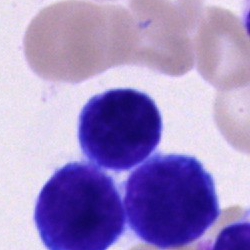Classification — lymphocyte.